250×250 px; bone marrow smear:
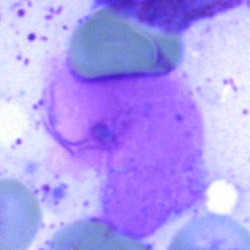 Specimen: bone marrow aspirate smear.
Cell: artifact.